Bone marrow smear: 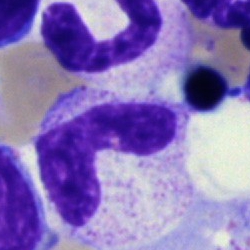 Specimen: bone marrow smear.
Cell: neutrophil (band).